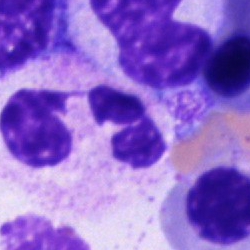Cell at the center identified as a segmented neutrophil.